Peripheral blood smear: 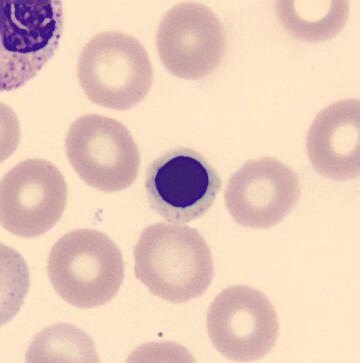 Q: What is shown here?
A: An erythroblast.